250 by 250 pixels · bone marrow aspirate smear — 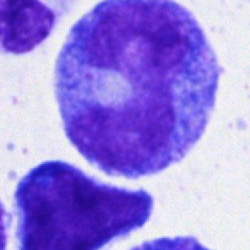This is a monocyte.